MGG-stained; bone marrow smear; 250×250
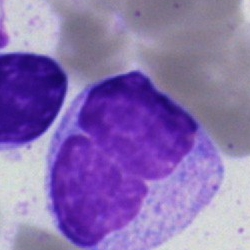 A monocyte.